Bone marrow smear; Pappenheim-stained
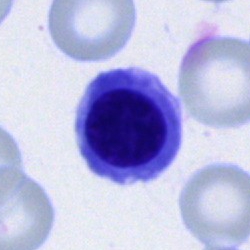 A nucleated red cell.